Single-cell crop · peripheral blood smear · 360×363 px
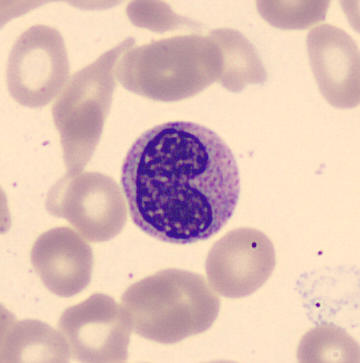Q: What is the morphological classification of this cell?
A: A metamyelocyte.